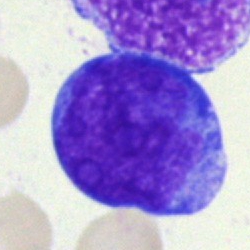 Specimen: bone marrow smear.
Cell: blast.